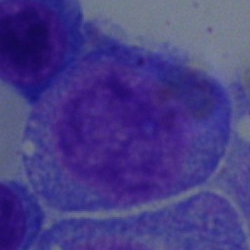This is a progranulocyte.